Bone marrow aspirate smear; MGG-stained:
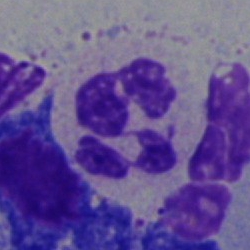
Q: Identify the cell.
A: This is a segmented neutrophil.